Bone marrow smear — 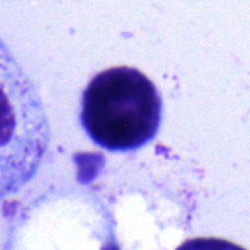 Q: Which cell type is shown here?
A: A lymphocyte.